Cropped around one cell; bone marrow smear
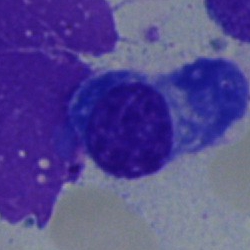

A plasma cell.